Bone marrow aspirate smear. Cell of interest centered in the field
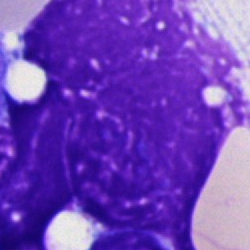 The cell is artifact.